400×400 · peripheral blood film — 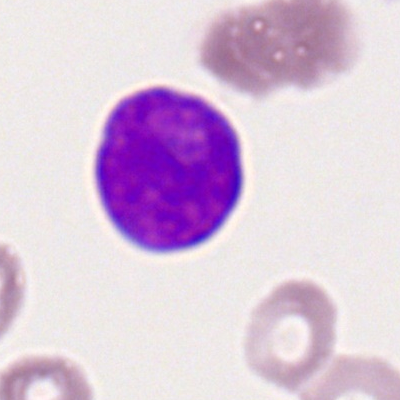 Specimen: peripheral blood smear.
Cell type: myeloblast.
Lineage: myeloid.